MGG stain · peripheral blood film: 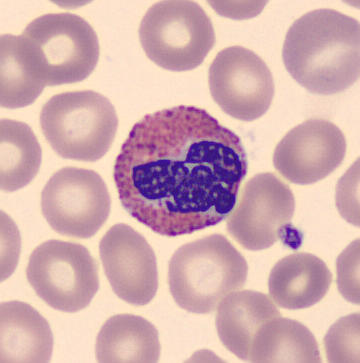 {"cell_type": "eosinophilic granulocyte", "lineage": "myeloid"}